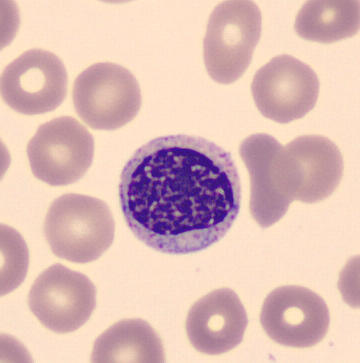

Morphological class: myelocyte.
Acquisition: MGG-stained · peripheral blood film · cell of interest centered in the field.